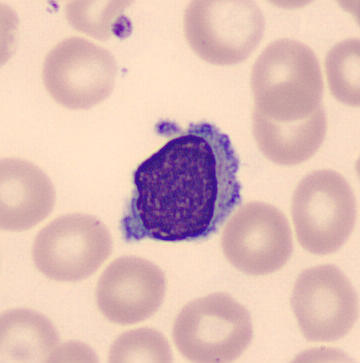Showing a lymphocyte.

CellaVision DM96 · peripheral blood film.